Brightfield microscopy, 40× oil immersion · bone marrow aspirate smear: 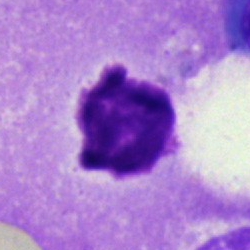 {"cell_type": "artifact"}